Pappenheim-stained. Bone marrow aspirate smear:
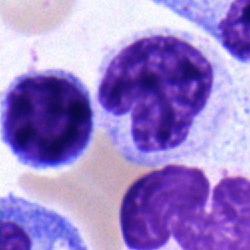Morphology consistent with a lymphocyte.